250 by 250 pixels. Bone marrow smear — 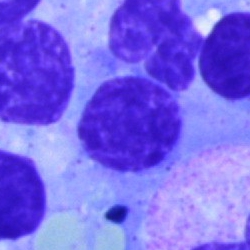

The classification is lymphocyte.